Bone marrow aspirate smear. Field centered on one cell:
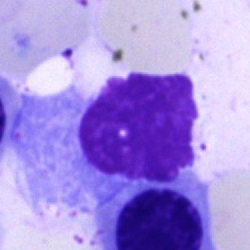 Cell — artifact.